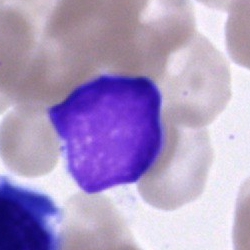
Q: Which cell type is shown here?
A: An unidentifiable cell.